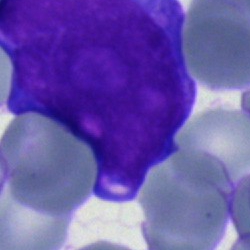
Q: What is the morphological classification of this cell?
A: It is a blast cell.